Bone marrow smear: 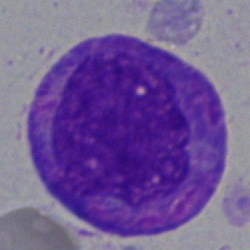 This is a promyelocyte.